40× objective, oil immersion · bone marrow aspirate smear · 250×250:
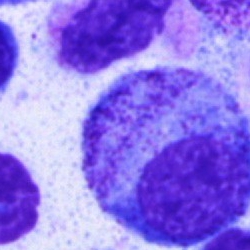
Specimen: bone marrow smear.
Cell type: promyelocyte.
Lineage: myeloid.